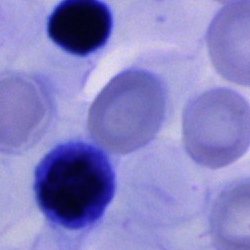

Q: What is the morphological classification of this cell?
A: An unidentifiable cell.